40× objective, oil immersion · bone marrow smear:
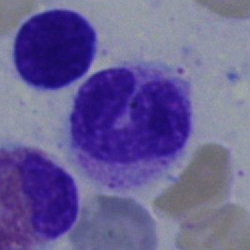Q: Identify the cell.
A: A neutrophil (band).